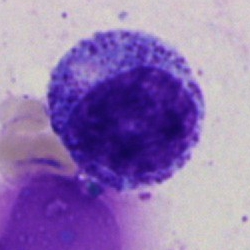
Q: What is shown here?
A: A myelocyte.